250 by 250 pixels; bone marrow aspirate smear
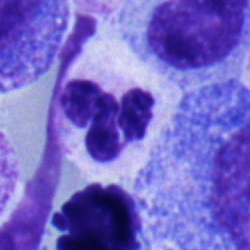

Cell type — segmented neutrophil.